Romanowsky-type stain; peripheral blood smear; cropped around one cell — 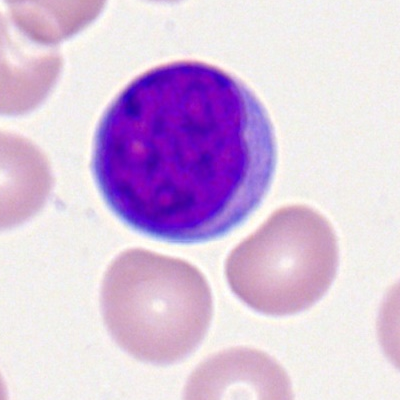

A lymphocyte.